Peripheral blood smear; M8 digital microscope (Precipoint), 100× oil immersion; single-cell crop.
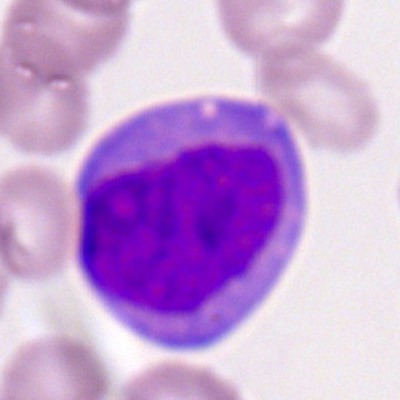 Impression → myeloid blast.